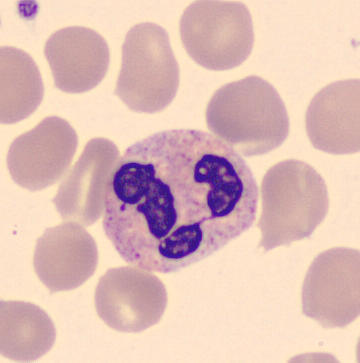

Cell — neutrophil (segmented).

Peripheral blood smear.